Bone marrow aspirate smear.
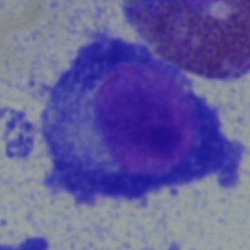

Classification: plasmacyte.